Bone marrow smear — 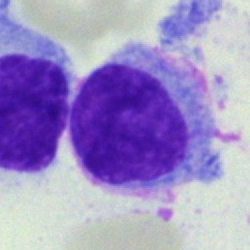

Morphology — hairy cell.